250×250 px. May-Grünwald-Giemsa/Pappenheim stain. Bone marrow aspirate smear.
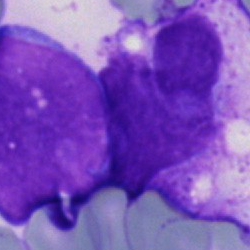Cell = blast.